Bone marrow aspirate smear: 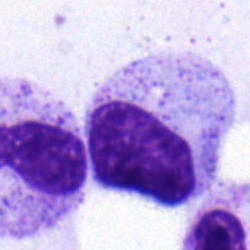 Q: Which cell type is shown here?
A: This is a myelocyte.